MGG-stained; bone marrow aspirate smear:
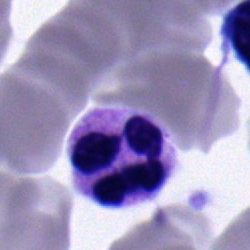 The cell type is polymorphonuclear neutrophil.